May-Grünwald-Giemsa/Pappenheim stain · brightfield, 40× oil-immersion objective · bone marrow aspirate smear
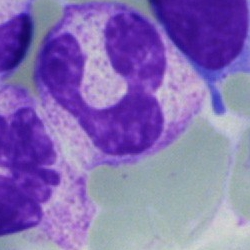 Segmented neutrophil.